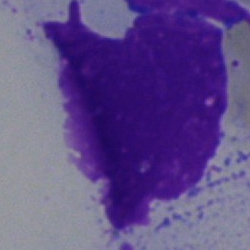
Specimen: bone marrow aspirate smear.
Cell type: artefact.